100× oil immersion · peripheral blood film · Romanowsky stain — 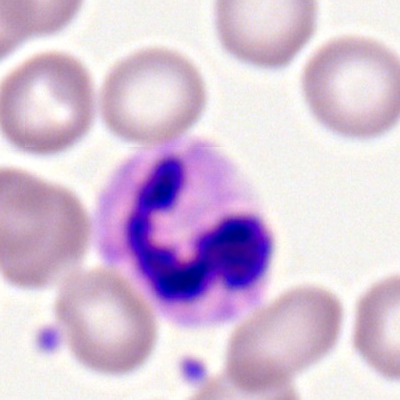 The cell shown is a polymorphonuclear neutrophil.